Bone marrow aspirate smear
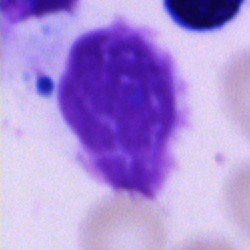

Impression → artefact.